Bone marrow aspirate smear: 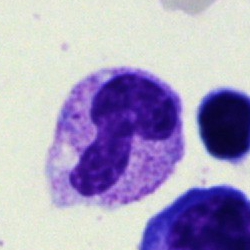
Morphology consistent with a band-form neutrophil.